Bone marrow smear. 40× oil immersion. Single-cell crop:
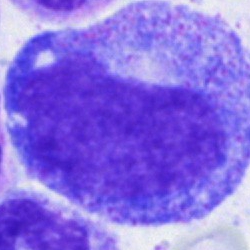 Q: What cell is this?
A: It is a promyelocyte.